Bone marrow aspirate smear; May-Grünwald-Giemsa stain; 40× oil immersion: 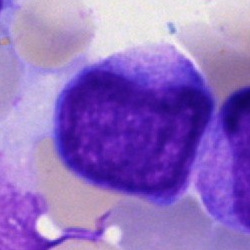 Morphology consistent with a blast cell.